Bone marrow aspirate smear; field centered on one cell; 250 by 250 pixels:
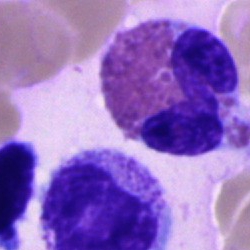
Impression — eosinophil.